Bone marrow smear.
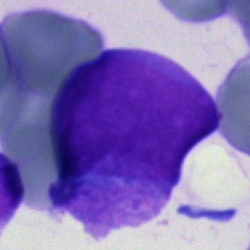
Morphology consistent with a blast cell.